Bone marrow smear.
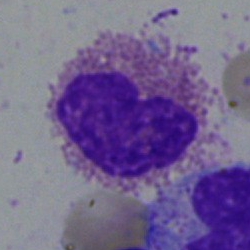

Q: What is shown here?
A: This is an eosinophilic granulocyte.